Bone marrow aspirate smear: 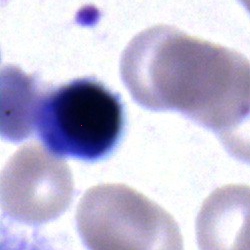A nucleated red cell.